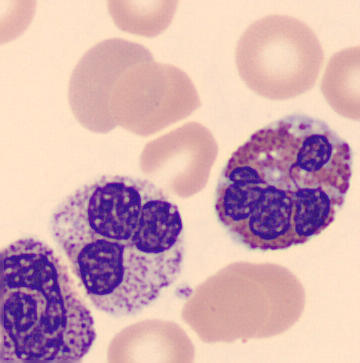Image: Peripheral blood smear.
Morphology — eosinophil.